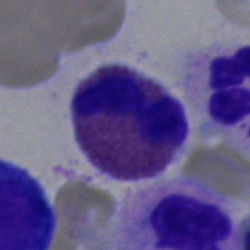 The morphological class is eosinophil.